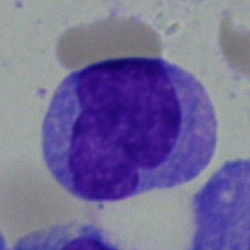Q: What cell is this?
A: Monocyte.